Bone marrow aspirate smear.
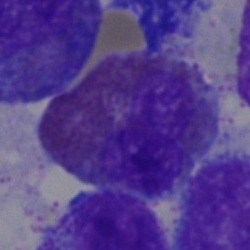
Specimen: bone marrow aspirate smear.
Morphological class: eosinophil.
Lineage: myeloid.